Field centered on one cell; bone marrow smear
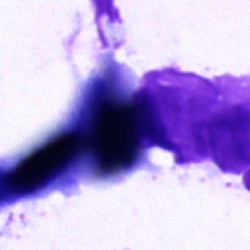 Q: What is shown here?
A: An artifact.